May-Grünwald-Giemsa/Pappenheim stain · bone marrow aspirate smear: 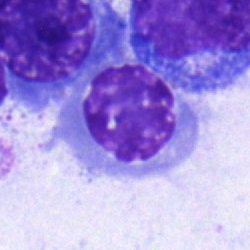 Classification = nucleated red cell.